Bone marrow smear: 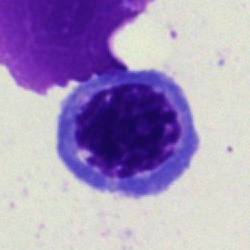
Q: Which cell type is shown here?
A: A normoblast.